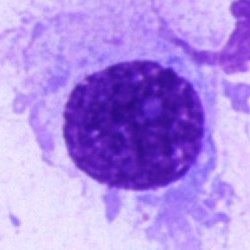
A plasma cell.